Bone marrow smear
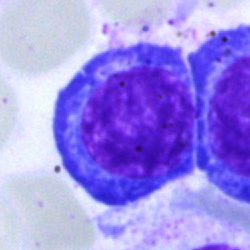
Morphology consistent with a nucleated red blood cell.